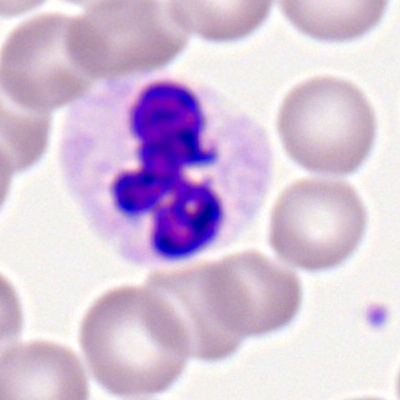 Cell at the center identified as a neutrophil (segmented).